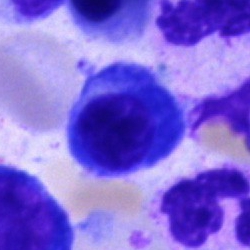
Morphological class: plasmacyte.